Romanowsky-type stain; peripheral blood smear: 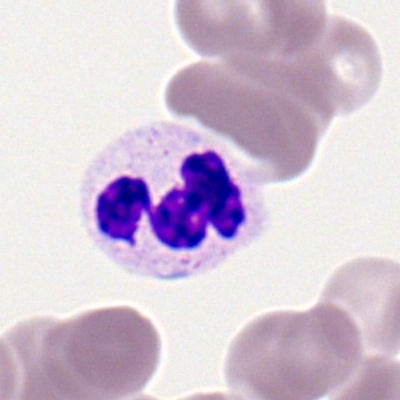
A polymorphonuclear neutrophil.